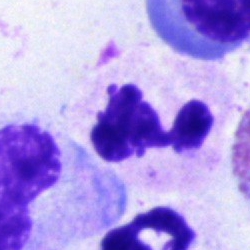Morphology → polymorphonuclear neutrophil.